Bone marrow smear.
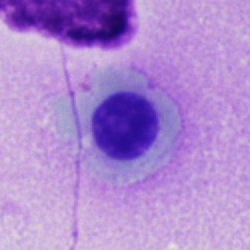 Q: Identify the cell.
A: This is a normoblast.